Brightfield, 100× oil-immersion objective; peripheral blood smear:
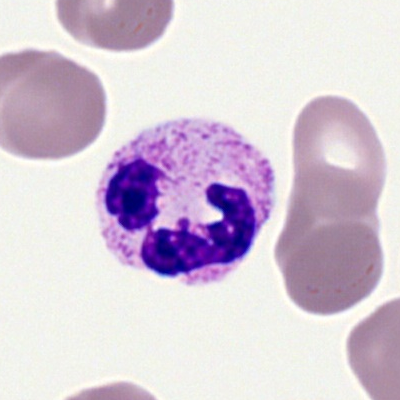

Showing a segmented neutrophil.